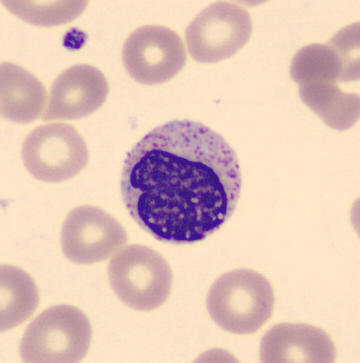

From a peripheral blood smear: a metamyelocyte.